Bone marrow smear; Pappenheim-stained
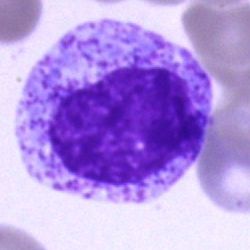
Morphological class = myelocyte.